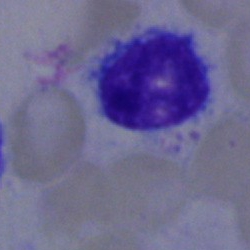
The classification is lymphocyte.